Bone marrow aspirate smear: 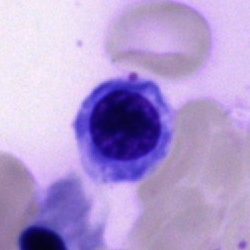 Morphology — normoblast.